Peripheral blood film: 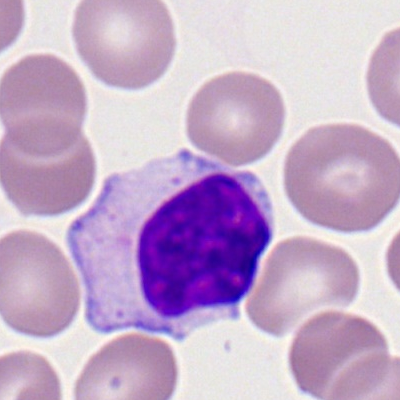 Q: What type of cell is this?
A: A typical lymphocyte.